250 by 250 pixels. 40× objective, oil immersion. Bone marrow smear
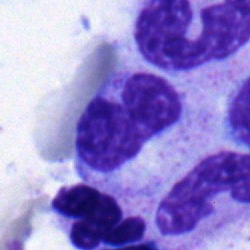
Morphology — band neutrophil.